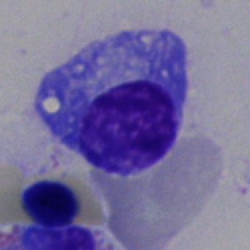Q: What cell is this?
A: It is a plasmacyte.